Cropped around one cell. Bone marrow smear. 250×250 px: 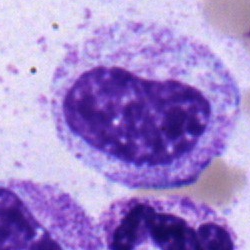

Q: What cell is this?
A: A metamyelocyte.